Bone marrow aspirate smear
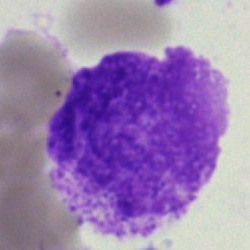
Morphology consistent with an artefact.